Bone marrow aspirate smear.
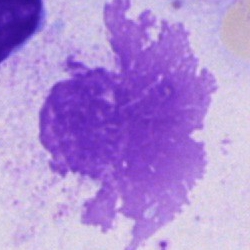
Morphological class = artefact.